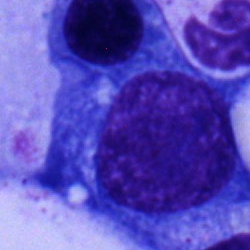 Bone marrow aspirate smear, cell at the center — pronormoblast.